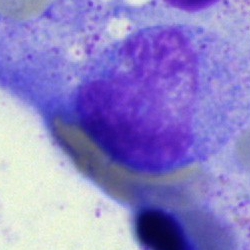 Specimen: bone marrow aspirate smear.
Morphological class: monocyte.